Bone marrow smear — 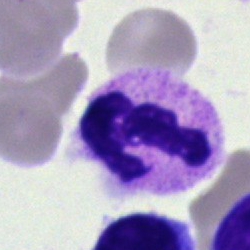 The morphological class is neutrophil (segmented).